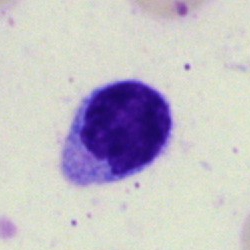

Classification = lymphocyte.